250×250 px. Bone marrow smear.
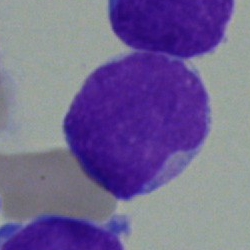Cell type — blast.